Peripheral blood smear · field centered on one cell · 100× oil immersion
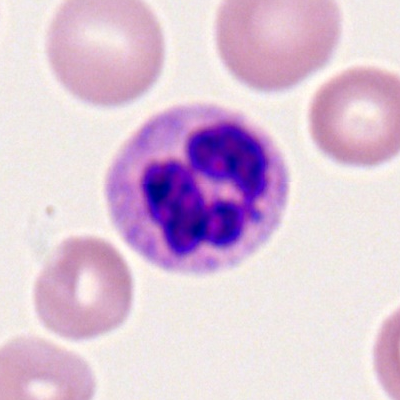
Morphology — neutrophil (segmented).